Bone marrow aspirate smear — 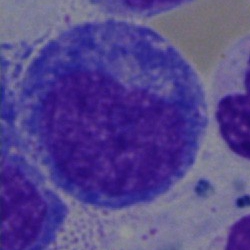
This is a progranulocyte.